Bone marrow smear.
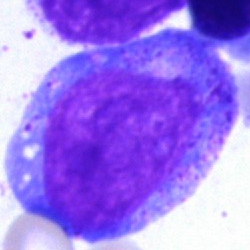This is a progranulocyte.